Brightfield, 40× oil-immersion objective · bone marrow aspirate smear
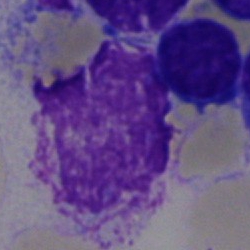
This is an artefact.